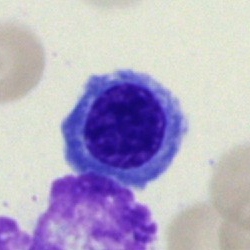Morphology consistent with a nucleated red cell.